Bone marrow smear.
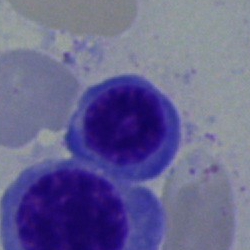

Cell type = nucleated red cell.